Single-cell crop · bone marrow aspirate smear — 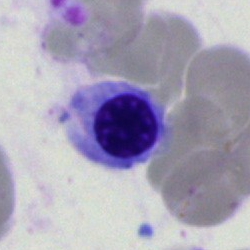Morphological class: erythroblast.